Bone marrow smear · May-Grünwald-Giemsa stain.
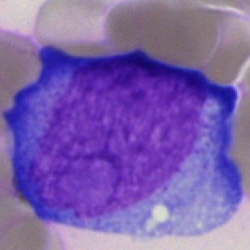

Morphological class: blast.